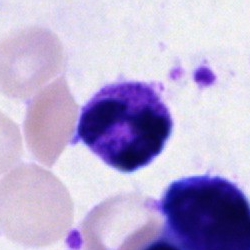{"cell_type": "polymorphonuclear neutrophil"}